Bone marrow aspirate smear; 250 by 250 pixels.
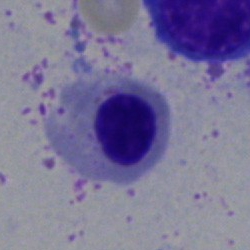
Morphology — erythroblast.